Bone marrow smear: 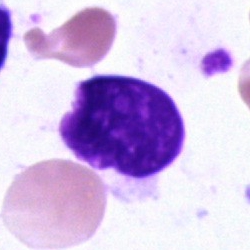 The cell shown is an artifact.